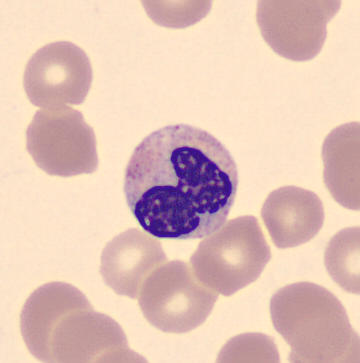Showing a band neutrophil.

Image: Peripheral blood smear.